Bone marrow smear — 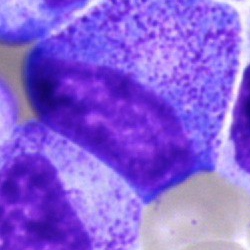Morphological class = progranulocyte.